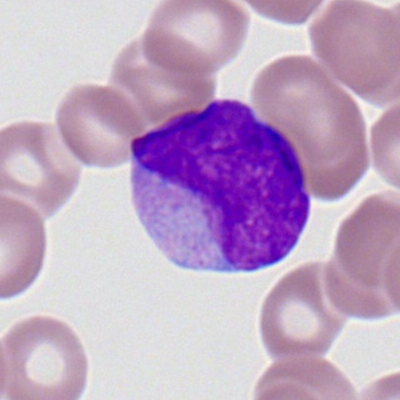Q: Identify the cell.
A: Myeloid blast.